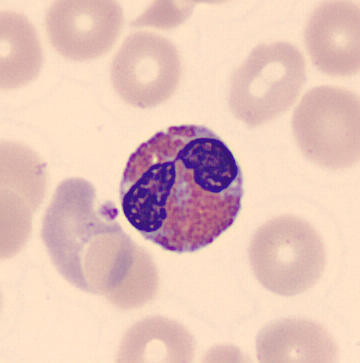 Specimen: peripheral blood film.
Classification: eosinophilic granulocyte.
Preparation: MGG-stained.